Bone marrow aspirate smear; brightfield microscopy, 40× oil immersion; cell of interest centered in the field
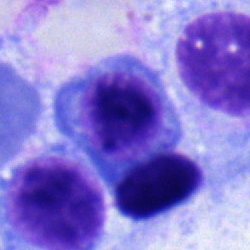Q: What is shown here?
A: A nucleated red blood cell.